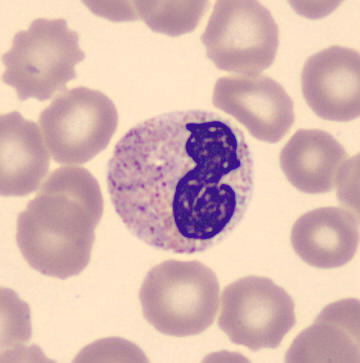 The classification is band neutrophil.